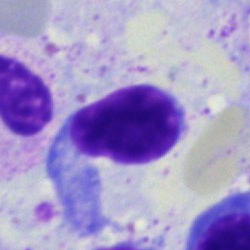 The cell type is lymphocyte.